Peripheral blood smear — 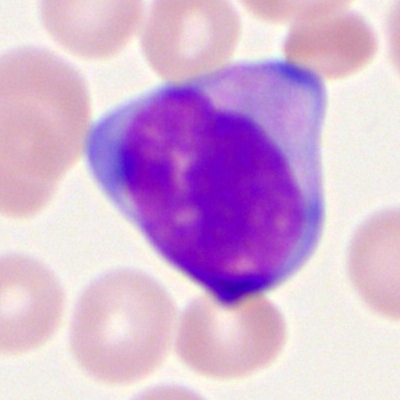 Myeloid blast.